Peripheral blood smear: 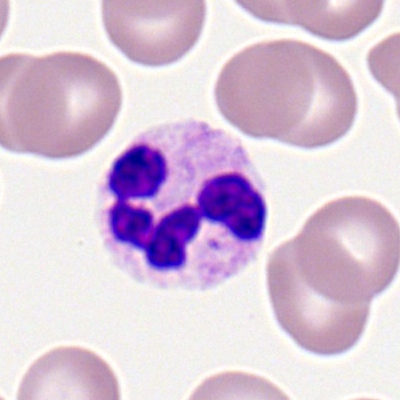Specimen: peripheral blood smear.
Morphological class: neutrophil (segmented).
Lineage: myeloid.